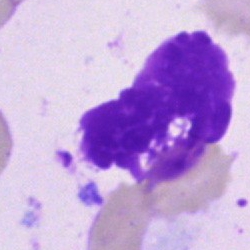
Cell type: artifact.